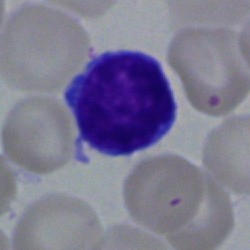Specimen: bone marrow smear.
Cell type: lymphocyte.